Peripheral blood film; Romanowsky-stained; cropped around one cell — 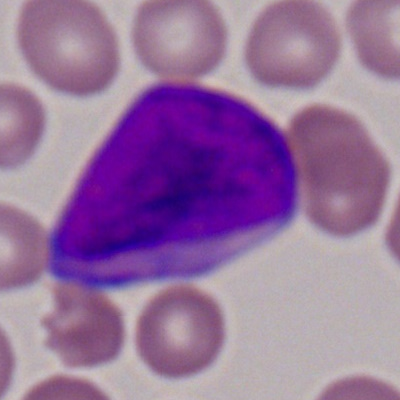The classification is myeloblast.